Bone marrow aspirate smear
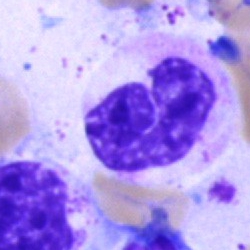
Impression → segmented neutrophil.